Bone marrow smear
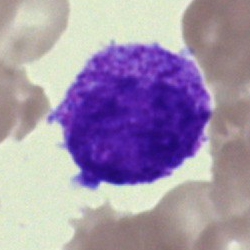Cell at the center identified as a blast.